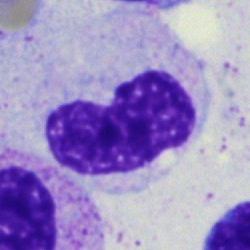 Single-cell crop from a bone marrow smear: stab cell.